Bone marrow aspirate smear
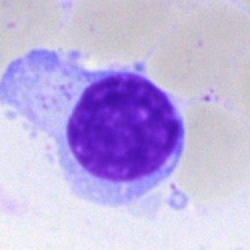

Cell type = plasmacyte.